Bone marrow aspirate smear — 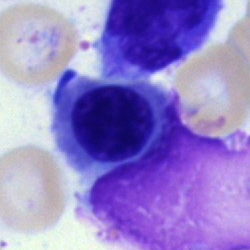

Impression → erythroblast.